Bone marrow aspirate smear — 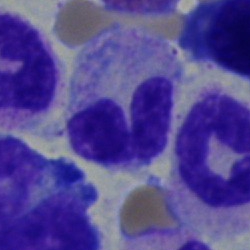 Morphology → stab cell.